Bone marrow smear — 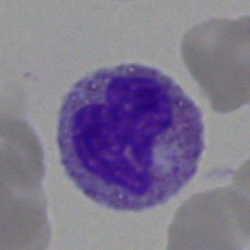Q: What is the morphological classification of this cell?
A: Eosinophil.